May-Grünwald-Giemsa/Pappenheim stain; bone marrow smear:
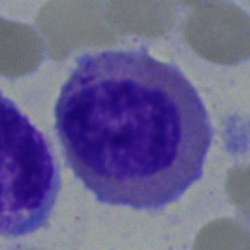 Impression → eosinophilic granulocyte.